Field centered on one cell · bone marrow smear:
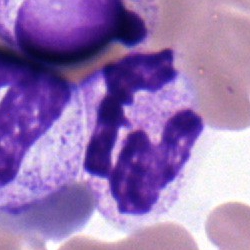

Q: What cell is this?
A: It is a polymorphonuclear neutrophil.